May-Grünwald-Giemsa/Pappenheim stain · bone marrow smear
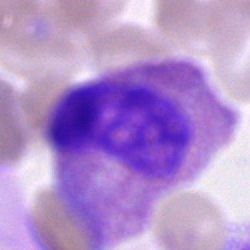 An eosinophilic granulocyte.